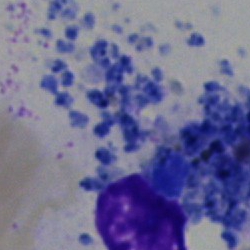

The cell shown is an artifact.